Bone marrow aspirate smear; 40× objective, oil immersion: 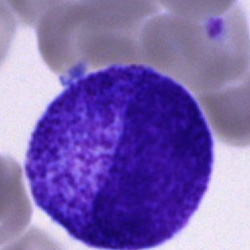

Cell — progranulocyte.